Bone marrow smear; 40× oil immersion
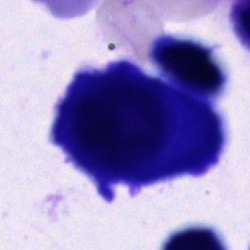Morphological class: plasma cell.